Bone marrow smear. Field centered on one cell
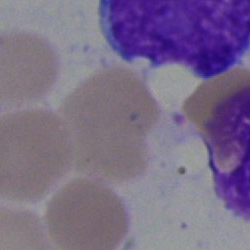Cell at the center identified as an artifact.